Bone marrow aspirate smear. Single-cell crop — 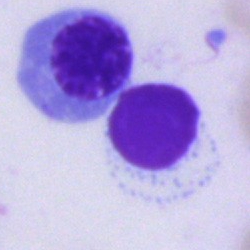{"cell_type": "nucleated red cell", "lineage": "erythroid"}